Cropped around one cell; bone marrow aspirate smear:
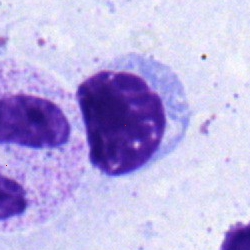
Morphology consistent with a nucleated red blood cell.